May-Grünwald-Giemsa stain; bone marrow aspirate smear
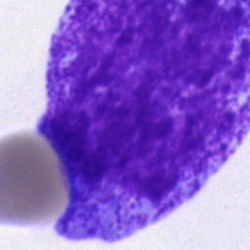

Q: What is the morphological classification of this cell?
A: Progranulocyte.